Bone marrow smear: 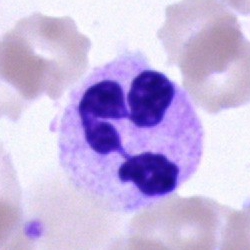 The cell is polymorphonuclear neutrophil.